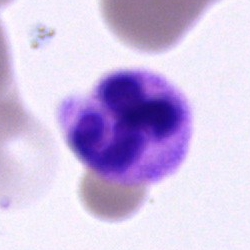

Q: What type of cell is this?
A: A polymorphonuclear neutrophil.